Bone marrow aspirate smear — 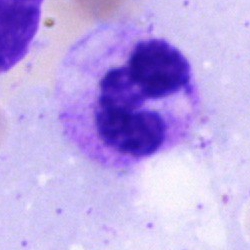
Morphology — neutrophil (segmented).